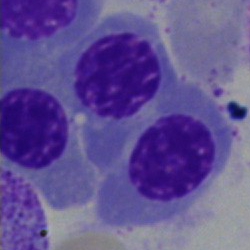Classification = erythroblast.